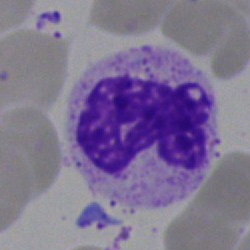Bone marrow aspirate smear, cell at the center — segmented neutrophil.